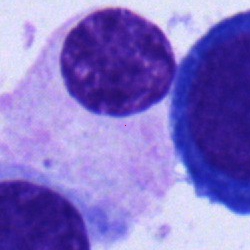
Q: What is the morphological classification of this cell?
A: Plasmacyte.